Brightfield, 40× oil-immersion objective; bone marrow smear:
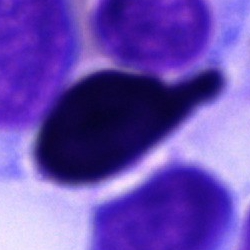 The morphological class is artefact.